Bone marrow smear; Pappenheim-stained:
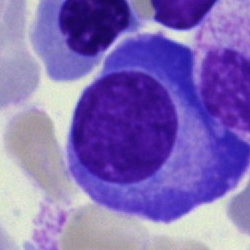
The cell type is plasma cell.